40× objective, oil immersion; bone marrow smear: 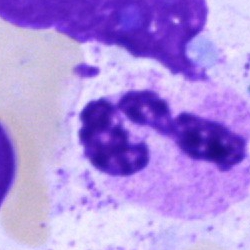
Showing a neutrophil (segmented).